Bone marrow smear
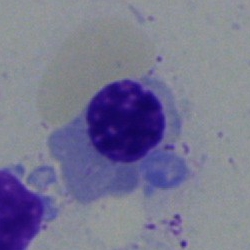

Impression — normoblast.